Bone marrow smear:
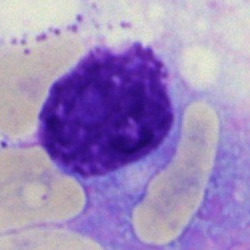
This is an artifact.